Bone marrow smear:
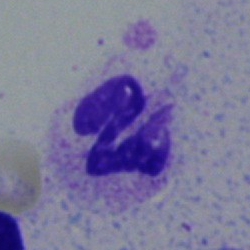 Q: Which cell type is shown here?
A: This is a neutrophil (segmented).